Bone marrow aspirate smear — 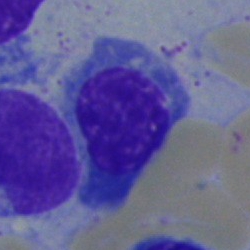
Impression — nucleated red cell.